Bone marrow smear: 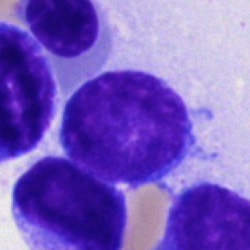 Morphology — blast cell.